Single-cell crop. Pappenheim-stained. Bone marrow smear — 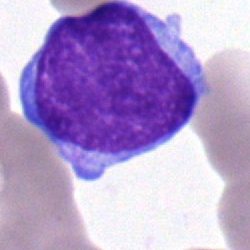Impression → blast.